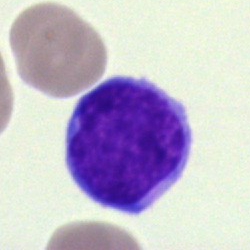A lymphocyte.